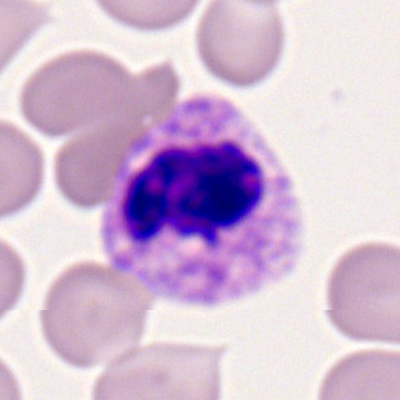 The classification is polymorphonuclear neutrophil.